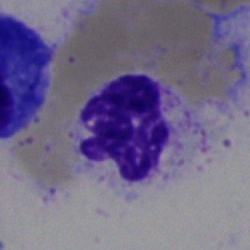

This is a neutrophil (segmented).